Peripheral blood smear
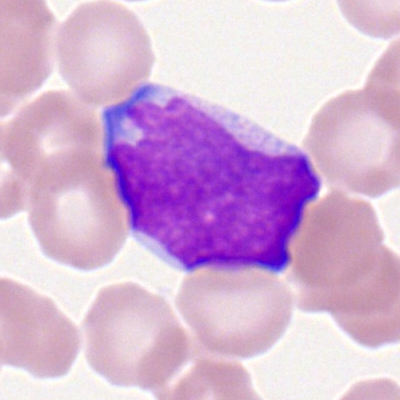
Q: Identify the cell.
A: This is a myeloid blast.